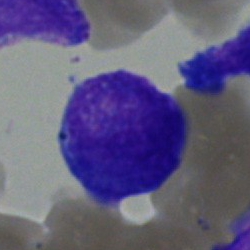Bone marrow smear showing a blast.